Bone marrow smear; brightfield microscopy, 40× oil immersion.
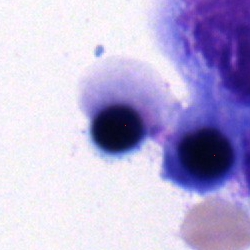 Showing an erythroblast.